MGG-stained · bone marrow aspirate smear.
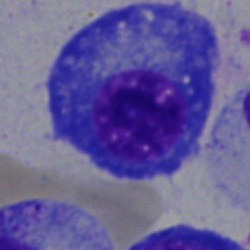Morphology consistent with a plasmacyte.